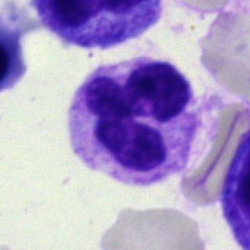
The cell shown is a neutrophil (segmented).